Image size 250×250; bone marrow aspirate smear — 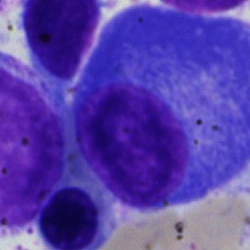
Specimen: bone marrow aspirate smear.
Cell type: plasmacyte.